Bone marrow smear: 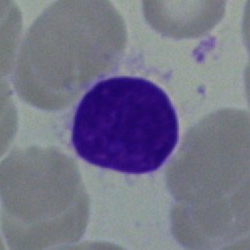

Specimen: bone marrow smear.
Morphological class: lymphocyte.
Lineage: lymphoid.